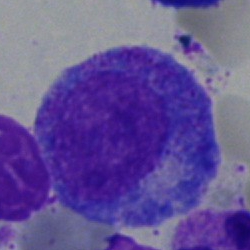
Specimen: bone marrow aspirate smear.
Classification: progranulocyte.
Lineage: myeloid.